Bone marrow aspirate smear. Field centered on one cell.
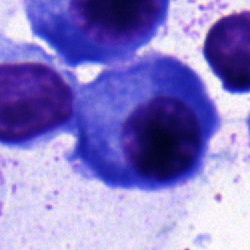
The cell type is plasmacyte.